Bone marrow aspirate smear — 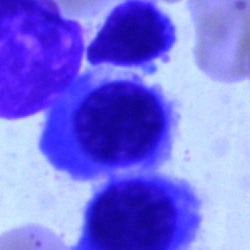The classification is nucleated red cell.